Single-cell crop; bone marrow smear:
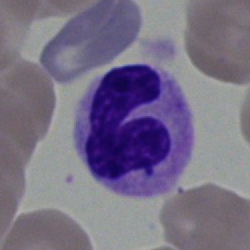Cell type — polymorphonuclear neutrophil.